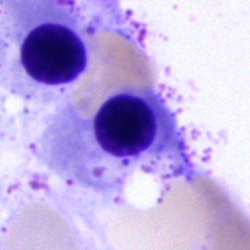

Nucleated red blood cell.